Bone marrow aspirate smear; cropped around one cell; 40× objective, oil immersion: 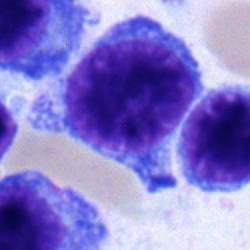 Cell at the center identified as a normoblast.